Bone marrow aspirate smear: 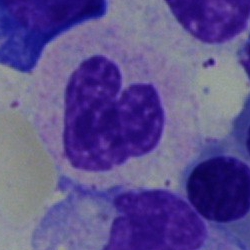
This is a stab cell.